Bone marrow aspirate smear
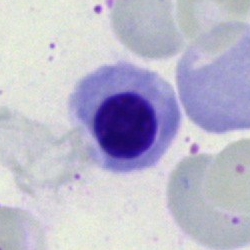 Impression → nucleated red cell.